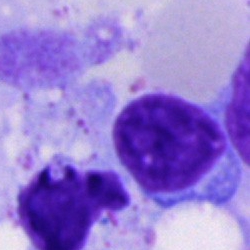 Q: What is shown here?
A: A lymphocyte.